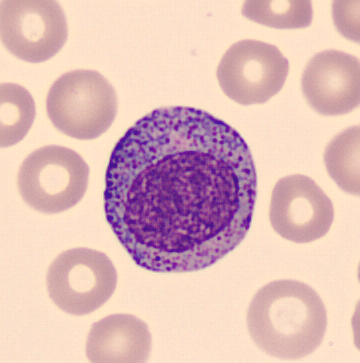
A progranulocyte.